Peripheral blood film: 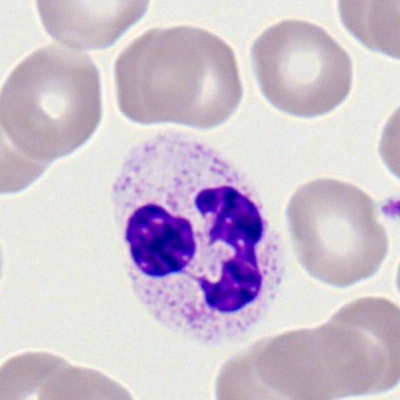A segmented neutrophil.